Cell of interest centered in the field; brightfield, 40× oil-immersion objective; bone marrow smear
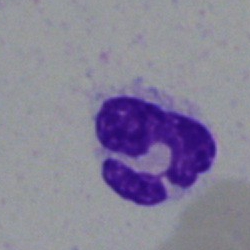Specimen: bone marrow smear.
Cell type: neutrophil (segmented).
Lineage: myeloid.